Peripheral blood film:
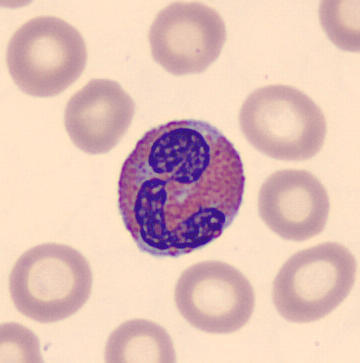 The cell shown is an eosinophil.